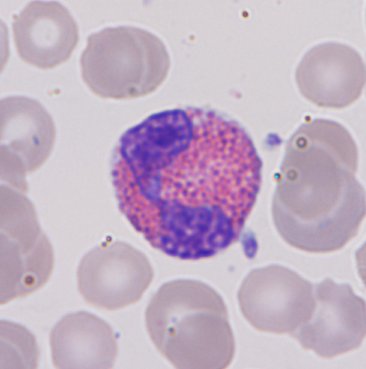Automated cell imaging (CellaVision DM96). 366 by 369 pixels. Peripheral blood film. Morphological class: eosinophil.